Bone marrow smear.
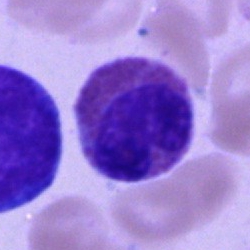 Q: What cell is this?
A: It is an eosinophilic granulocyte.